Bone marrow smear
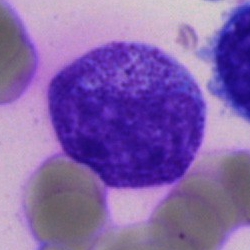Cell type — metamyelocyte.